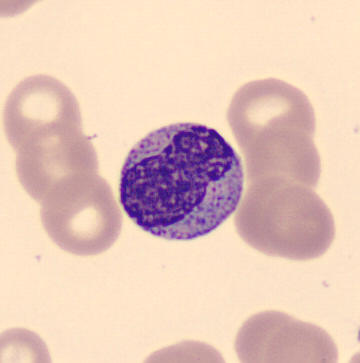

A metamyelocyte on a peripheral blood smear.